Bone marrow smear.
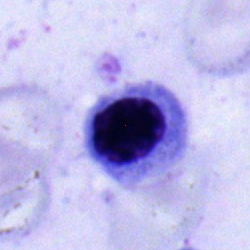

Specimen: bone marrow aspirate smear.
Cell: erythroblast.